Bone marrow smear; May-Grünwald-Giemsa stain: 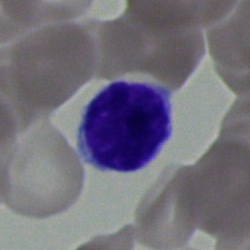Q: What is shown here?
A: It is a lymphocyte.